Bone marrow smear:
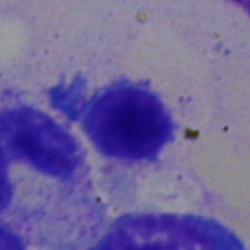
The cell shown is a lymphocyte.